Bone marrow smear
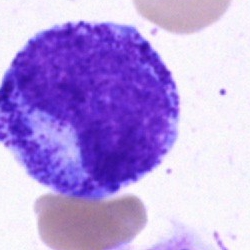 Q: What cell is this?
A: A promyelocyte.